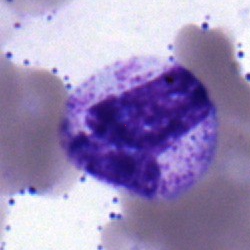Morphology → neutrophil (segmented).